Bone marrow smear.
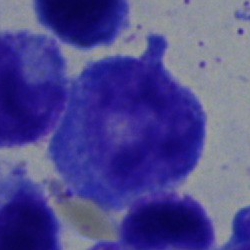Showing a progranulocyte.